Bone marrow smear; single-cell crop.
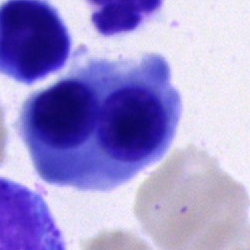
Classification: nucleated red blood cell.